Bone marrow aspirate smear — 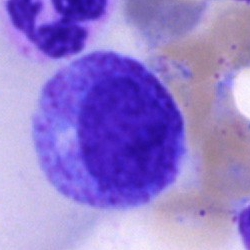The cell shown is a promyelocyte.